Bone marrow smear.
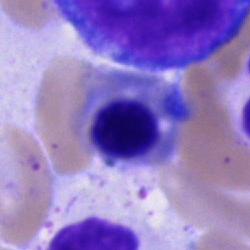Q: What cell is this?
A: Nucleated red cell.